Cropped around one cell. Bone marrow smear. 250 by 250 pixels: 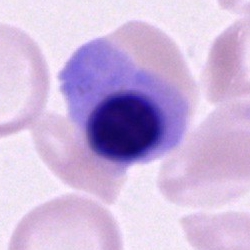

Showing a nucleated red blood cell.